Bone marrow smear.
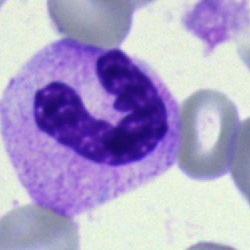 Cell at the center identified as a neutrophil (segmented).